May-Grünwald-Giemsa stain. Bone marrow aspirate smear. Image size 250×250:
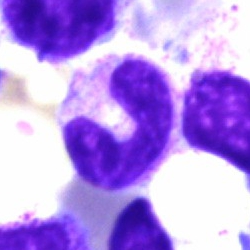 Showing a stab cell.